Peripheral blood smear — 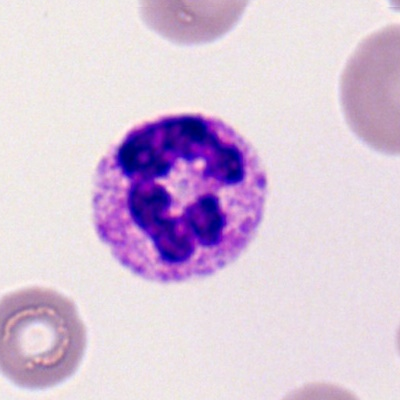
Cell at the center identified as a neutrophil (segmented).